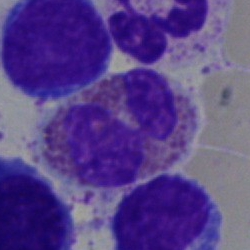

{"cell_type": "eosinophilic granulocyte", "lineage": "myeloid"}